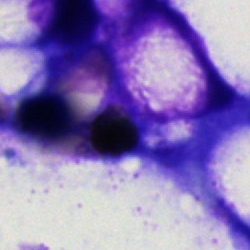

Q: What is shown here?
A: It is an artifact.